Bone marrow smear; May-Grünwald-Giemsa stain; image size 250×250.
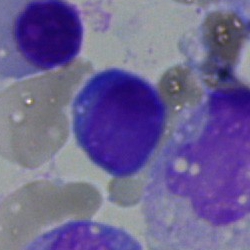Morphological class = lymphocyte.